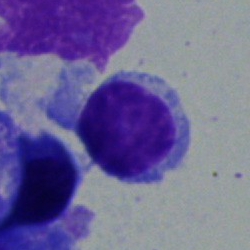

The classification is lymphocyte.